Bone marrow smear
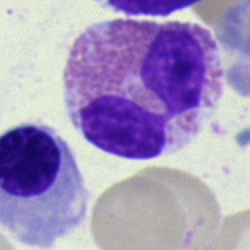

{"cell_type": "eosinophil"}